250 by 250 pixels · cropped around one cell · bone marrow smear.
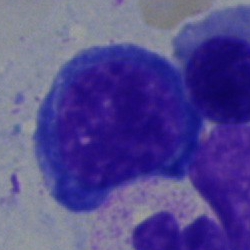 Q: What cell is this?
A: It is a nucleated red blood cell.